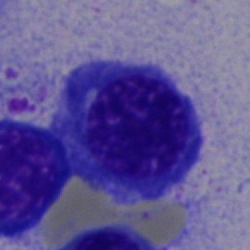

A nucleated red cell.